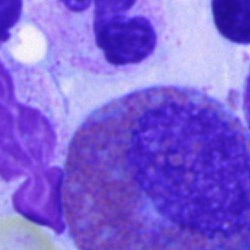The cell type is eosinophilic granulocyte.